Bone marrow smear
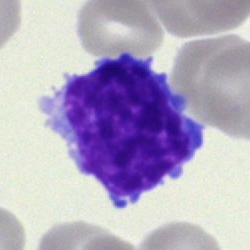
Q: What type of cell is this?
A: This is a blast cell.